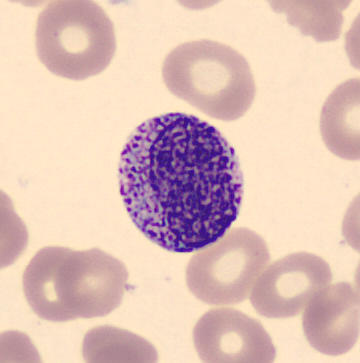

Image: Image size 360×363. May Grünwald-Giemsa stain. Peripheral blood smear. Impression → basophilic granulocyte.